Bone marrow aspirate smear · 40× oil immersion · image size 250×250: 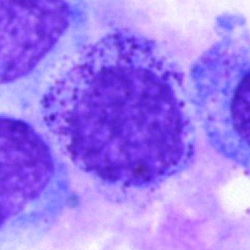 The cell shown is a myelocyte.